Bone marrow aspirate smear — 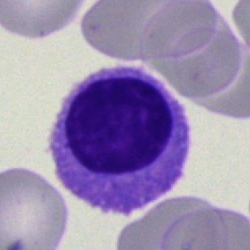 The cell shown is a monocyte.